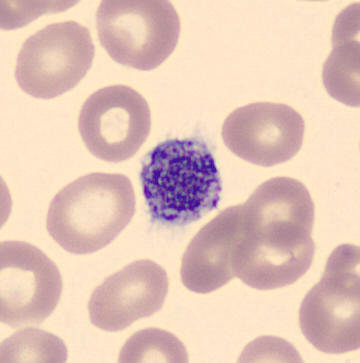
Cell type — platelet (thrombocyte).